Field centered on one cell; MGG-stained; bone marrow smear
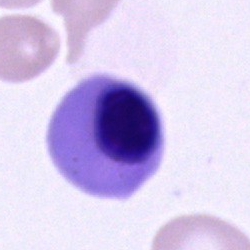Morphology → nucleated red cell.